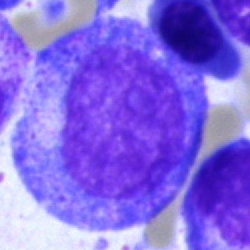
The morphological class is progranulocyte.